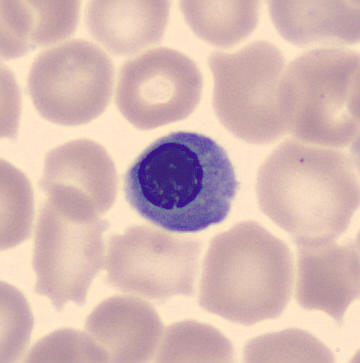{"cell_type": "nucleated red cell", "lineage": "erythroid"}